MGG-stained; bone marrow smear:
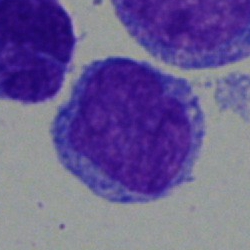Specimen: bone marrow aspirate smear.
Classification: blast cell.